250×250 px; bone marrow aspirate smear; brightfield, 40× oil-immersion objective:
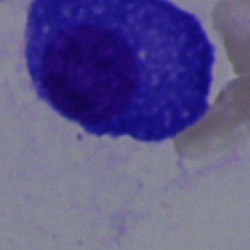 This is a plasmacyte.